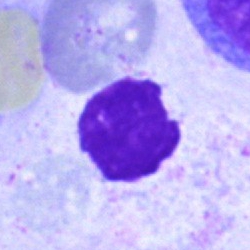 Morphology consistent with an artefact.